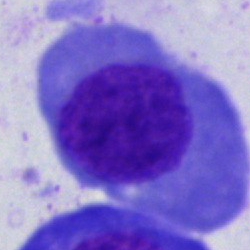

{"cell_type": "nucleated red blood cell"}